250×250; MGG-stained; bone marrow smear — 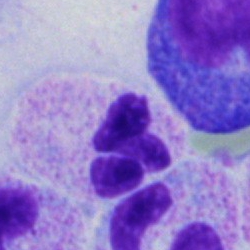

This is a segmented neutrophil.